Bone marrow aspirate smear; brightfield microscopy, 40× oil immersion.
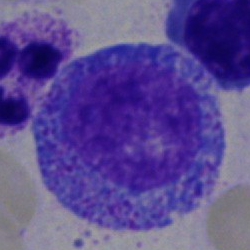 Progranulocyte.